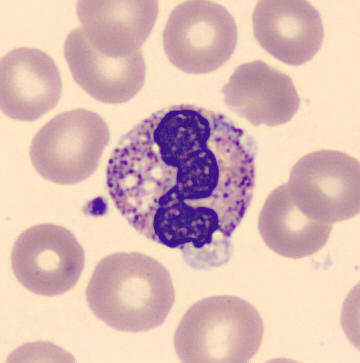 Cell — neutrophil (segmented).
360 by 363 pixels. Peripheral blood film.